Bone marrow smear · brightfield microscopy, 40× oil immersion
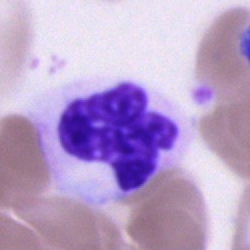Showing a segmented neutrophil.